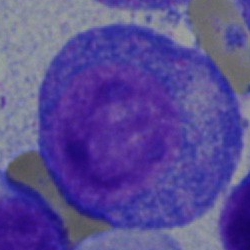 The classification is progranulocyte.